Bone marrow smear
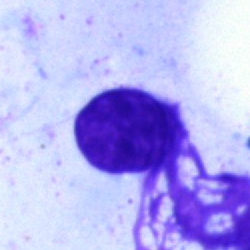
This is an artefact.